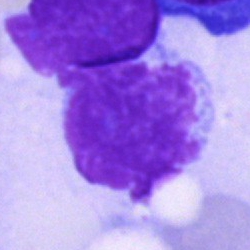Bone marrow aspirate smear, cell at the center — artefact.